Image size 250×250. Bone marrow smear
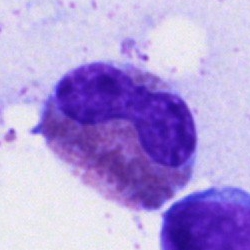
An eosinophilic granulocyte.